Bone marrow smear; 250 by 250 pixels
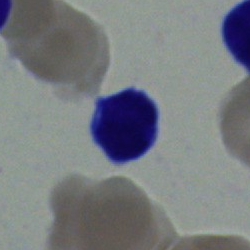

Morphology consistent with a lymphocyte.